Bone marrow smear
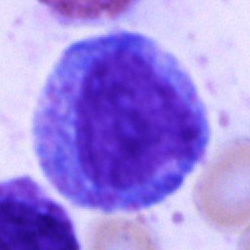 Impression → progranulocyte.